Bone marrow smear; brightfield microscopy, 40× oil immersion; May-Grünwald-Giemsa stain: 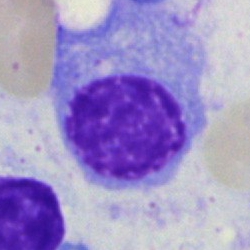
A plasmacyte.